Bone marrow smear; May-Grünwald-Giemsa stain:
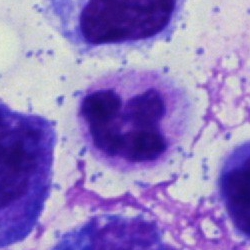

A segmented neutrophil.